Field centered on one cell · peripheral blood smear: 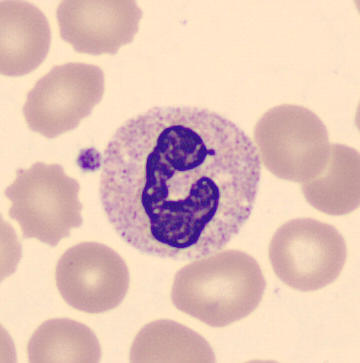 Cell at the center identified as a band neutrophil.